May-Grünwald-Giemsa stain · bone marrow smear:
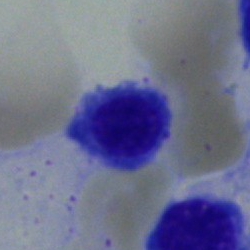
Impression — erythroblast.